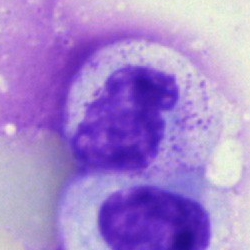
Polymorphonuclear neutrophil.